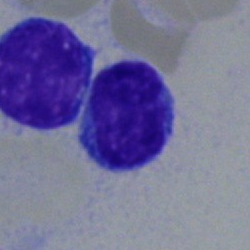

Morphological class: lymphocyte.